Bone marrow aspirate smear:
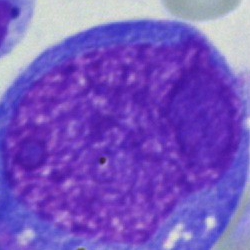 Q: What cell is this?
A: It is a blast.